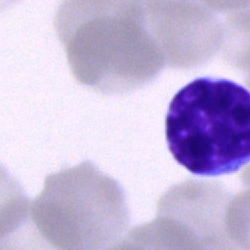The cell shown is a lymphocyte.